Brightfield, 40× oil-immersion objective; bone marrow aspirate smear — 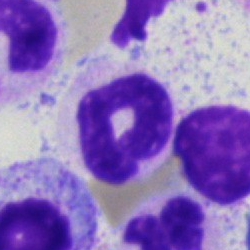Impression — polymorphonuclear neutrophil.